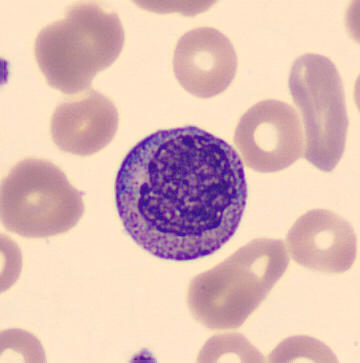Preparation: Peripheral blood film.
A myelocyte.